Field centered on one cell · 100× oil immersion, 14.14 px/µm · peripheral blood smear:
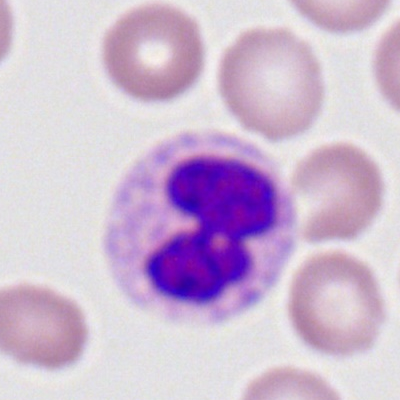
Q: Identify the cell.
A: A polymorphonuclear neutrophil.